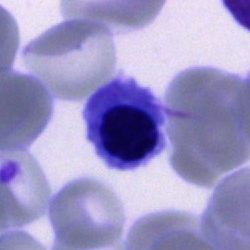 Specimen: bone marrow smear.
Classification: normoblast.